Bone marrow aspirate smear; cell of interest centered in the field
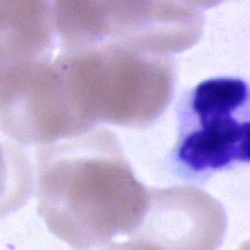 Specimen: bone marrow smear.
Cell type: neutrophil (segmented).
Lineage: myeloid.